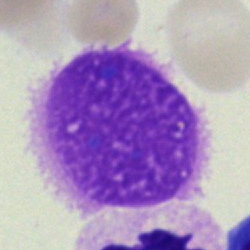Cell = artifact.